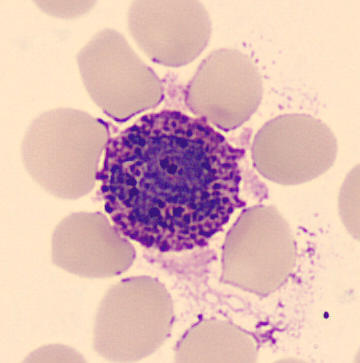 Peripheral blood smear. CellaVision DM96 digital cell image. Q: What is shown here?
A: Basophil.